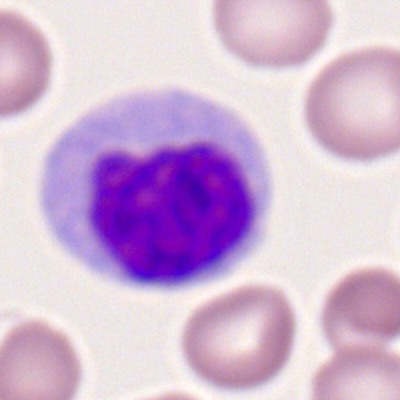 Q: Identify the cell.
A: Monocyte.